Bone marrow aspirate smear: 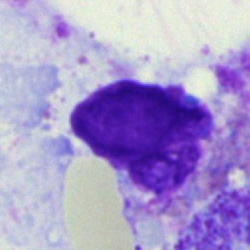

Impression → artefact.